Bone marrow smear:
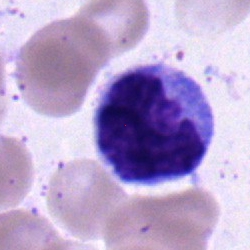 Cell at the center identified as a monocyte.